Peripheral blood film
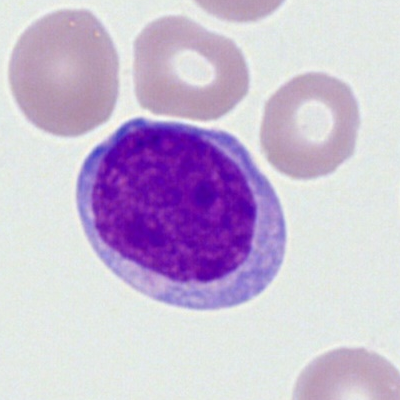 The cell type is myeloid blast.